Bone marrow aspirate smear. 250×250 — 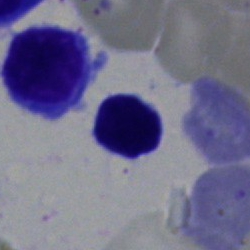
Morphology → artefact.